Bone marrow smear · 40× oil immersion:
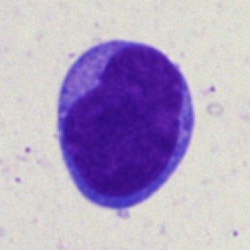 Morphology consistent with a blast.